Bone marrow smear. 40× objective, oil immersion — 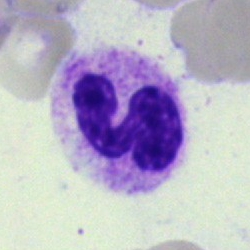

Impression — polymorphonuclear neutrophil.